Bone marrow smear. Cropped around one cell. 250×250:
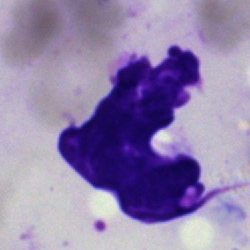
An artefact.